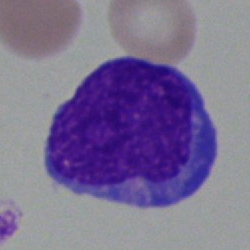The classification is blast.